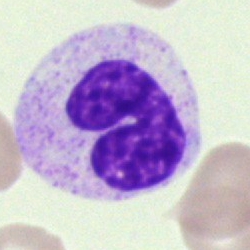 Classification: neutrophil (band).